Bone marrow smear
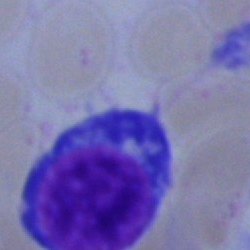Morphology — pronormoblast.